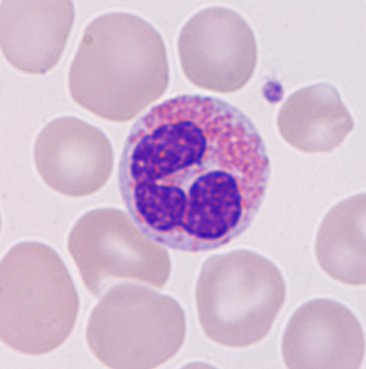Acquisition: 366×369 px. Peripheral blood smear. MGG stain.

Q: What cell is this?
A: Eosinophilic granulocyte.